Bone marrow smear.
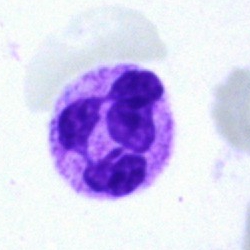
The cell type is segmented neutrophil.